250×250 px · bone marrow smear — 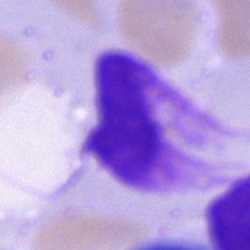
Morphology consistent with an artefact.